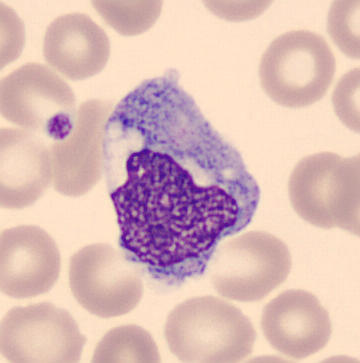
Impression → monocyte.